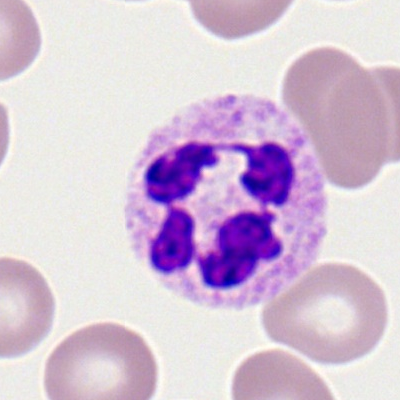 Cell type = segmented neutrophil.